Bone marrow aspirate smear.
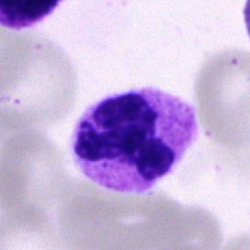

Classification — neutrophil (segmented).